MGG-stained; bone marrow aspirate smear; 40× objective, oil immersion
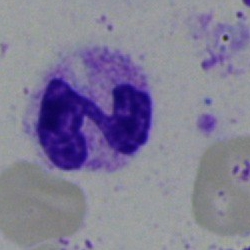

Cell = neutrophil (segmented).